Single-cell crop; bone marrow aspirate smear: 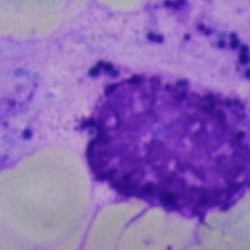 An artefact.